Bone marrow smear
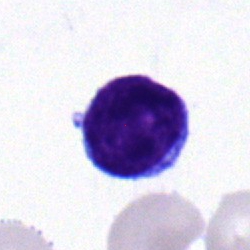 Specimen: bone marrow aspirate smear.
Morphological class: lymphocyte.
Lineage: lymphoid.